Bone marrow aspirate smear · May-Grünwald-Giemsa stain — 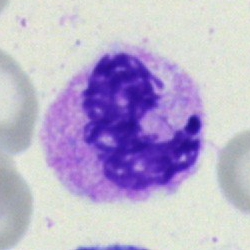Morphology → polymorphonuclear neutrophil.